Bone marrow aspirate smear
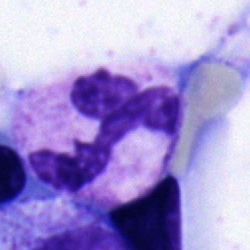 The cell type is polymorphonuclear neutrophil.